40× oil immersion · bone marrow aspirate smear — 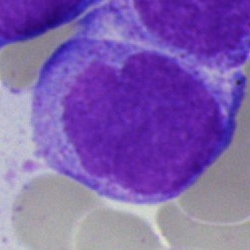

Morphological class: blast.